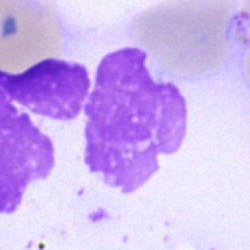The morphological class is artefact.